Brightfield, 40× oil-immersion objective · bone marrow smear: 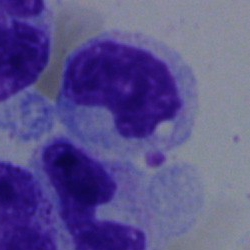Morphology consistent with a metamyelocyte.